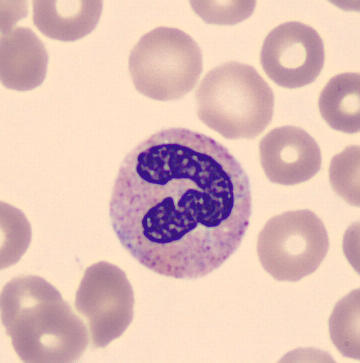
Specimen: peripheral blood smear.
Cell: band-form neutrophil.

Preparation: Cell of interest centered in the field.